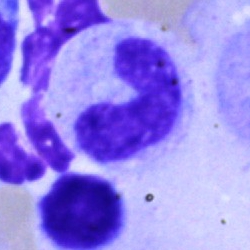

Single-cell crop from a bone marrow smear: neutrophil (band).